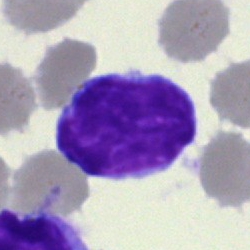

Specimen: bone marrow aspirate smear.
Morphological class: lymphocyte.
Lineage: lymphoid.